Bone marrow smear
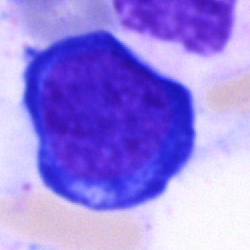 Morphology consistent with a proerythroblast.